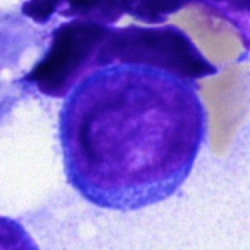 A blast cell on a bone marrow smear.